Bone marrow aspirate smear. Image size 250×250.
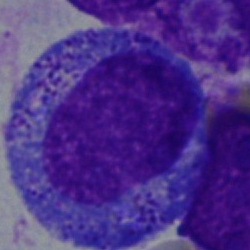Morphology → promyelocyte.